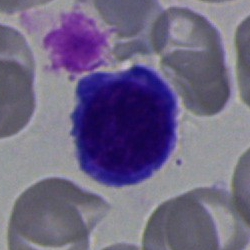
Morphological class = nucleated red cell.